40× objective, oil immersion. Bone marrow smear — 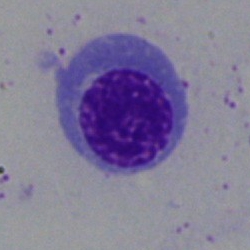

The cell is normoblast.